Bone marrow smear.
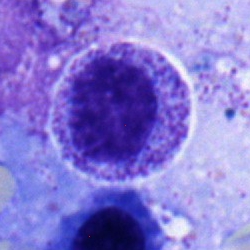 The cell shown is a myelocyte.